Bone marrow smear: 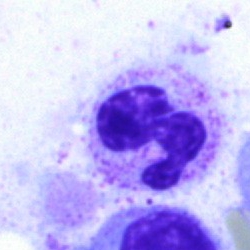

A neutrophil (segmented).